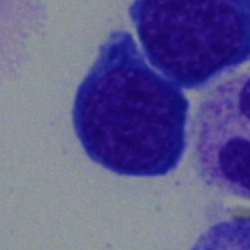

An erythroblast on a bone marrow smear.